Bone marrow aspirate smear. 250 by 250 pixels.
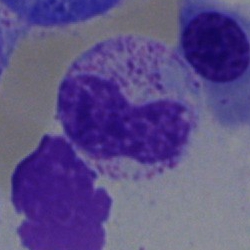

Metamyelocyte.